Bone marrow smear: 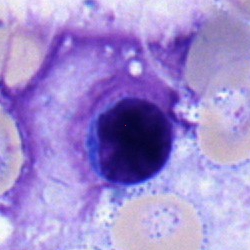

Showing a lymphocyte.